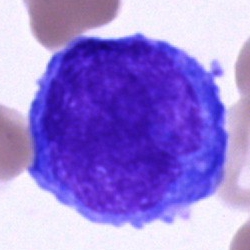

A blast.